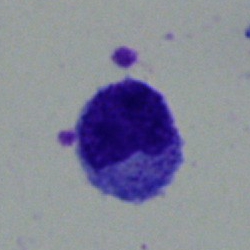

Classification — lymphocyte.